Bone marrow aspirate smear:
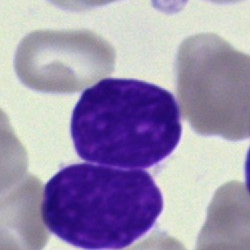 Morphological class = artefact.